Bone marrow aspirate smear. Cell of interest centered in the field.
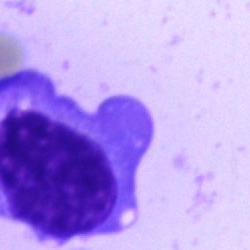
Morphological class: plasma cell.